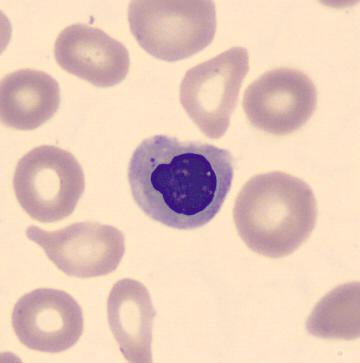
Q: What cell is this?
A: Erythroblast.